Peripheral blood smear:
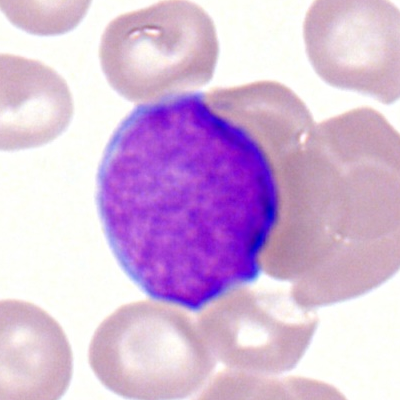 A myeloid blast.